Bone marrow aspirate smear
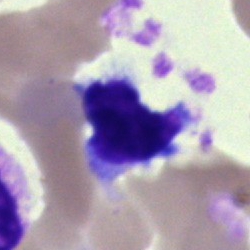A lymphocyte.